Bone marrow smear — 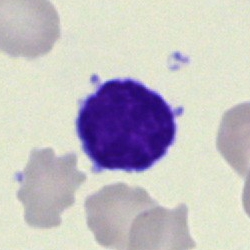A lymphocyte.